Bone marrow smear. 250×250 px.
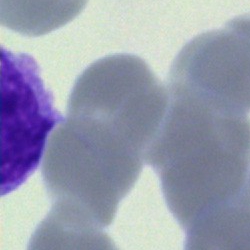

Q: What is shown here?
A: An artifact.